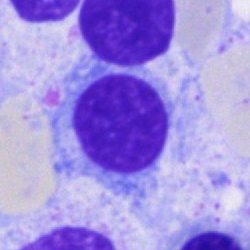

The classification is lymphocyte.